Bone marrow aspirate smear — 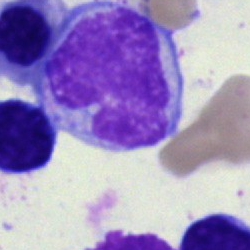 A monocyte.